Bone marrow aspirate smear: 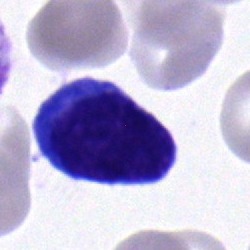
This is a lymphocyte.